Bone marrow aspirate smear; 40× objective, oil immersion — 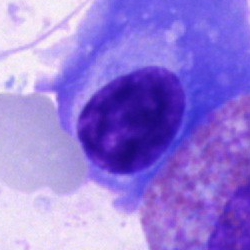
Specimen: bone marrow aspirate smear.
Morphological class: plasma cell.
Lineage: lymphoid.